Bone marrow aspirate smear:
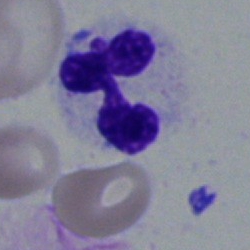 Polymorphonuclear neutrophil.